250×250 · bone marrow aspirate smear: 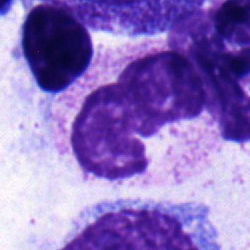

The cell shown is a band neutrophil.